Romanowsky-type stain. Peripheral blood smear
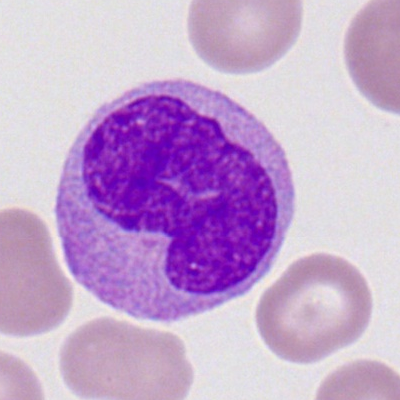 Showing a monocyte.